Bone marrow smear: 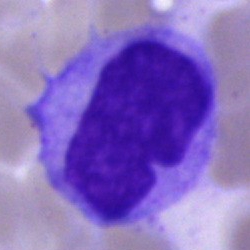

Morphology consistent with a monocyte.